Bone marrow aspirate smear · 40× oil immersion · May-Grünwald-Giemsa stain.
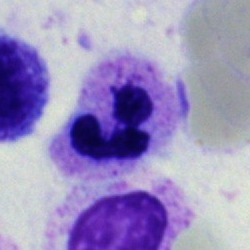Cell — polymorphonuclear neutrophil.